Single-cell crop. Bone marrow aspirate smear: 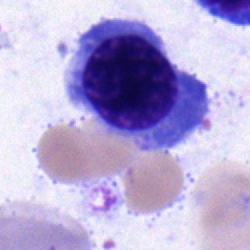
Q: Identify the cell.
A: It is an erythroblast.